Bone marrow smear: 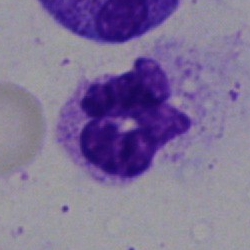 Classification: segmented neutrophil.